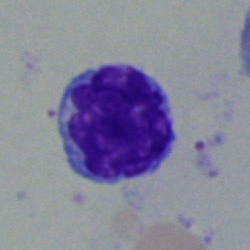Single-cell crop from a bone marrow smear: lymphocyte.